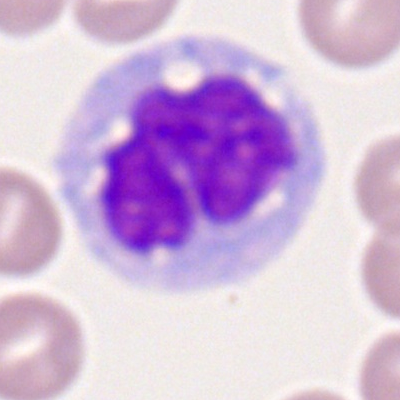

Monocyte.